Field centered on one cell · bone marrow aspirate smear · 40× oil immersion
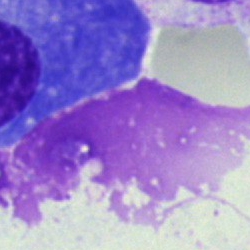 Q: What is shown here?
A: It is an artefact.